Bone marrow aspirate smear. 250×250 px:
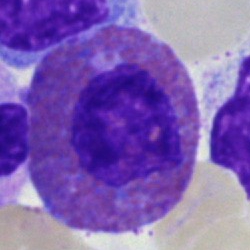The classification is eosinophil.